Image size 250×250. Bone marrow aspirate smear
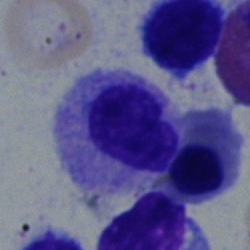
Specimen: bone marrow aspirate smear.
Cell: myelocyte.